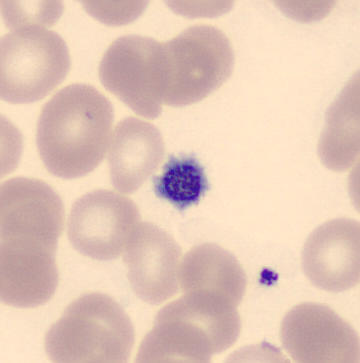Specimen: peripheral blood film.
Morphological class: thrombocyte.